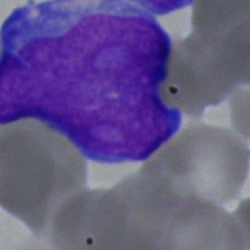
This is a blast.